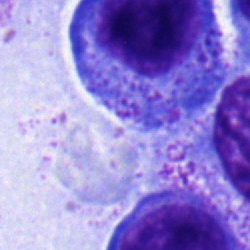 Impression → promyelocyte.